May-Grünwald-Giemsa/Pappenheim stain · bone marrow smear
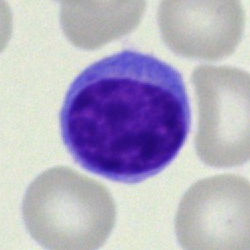 Q: Identify the cell.
A: It is a lymphocyte.